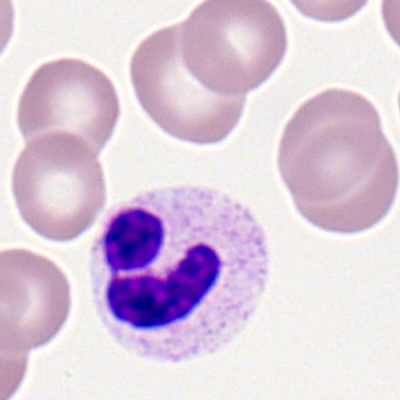 A polymorphonuclear neutrophil.